Bone marrow smear
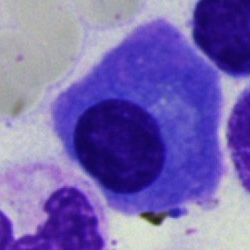Q: What is shown here?
A: This is a plasma cell.